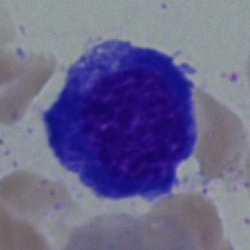 This is a pronormoblast.